Bone marrow smear
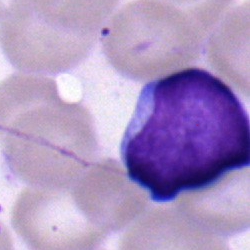

Specimen: bone marrow smear.
Morphological class: lymphocyte.